Bone marrow smear: 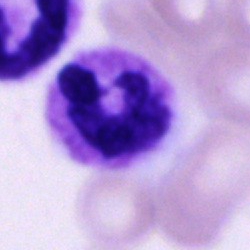
{"cell_type": "polymorphonuclear neutrophil", "lineage": "myeloid"}